Bone marrow smear:
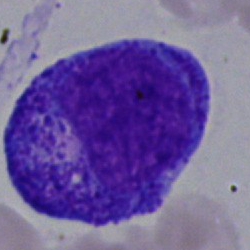 This is a promyelocyte.